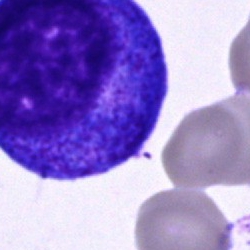
Showing a promyelocyte.